Bone marrow aspirate smear: 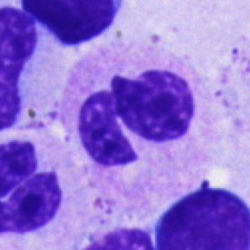
Morphology consistent with a polymorphonuclear neutrophil.